MGG-stained; bone marrow aspirate smear:
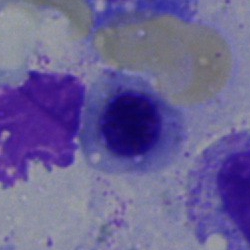Morphological class: nucleated red cell.